Bone marrow smear — 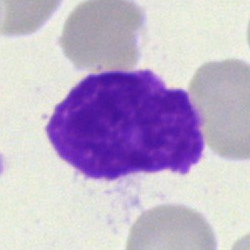
Cell type: basket cell.